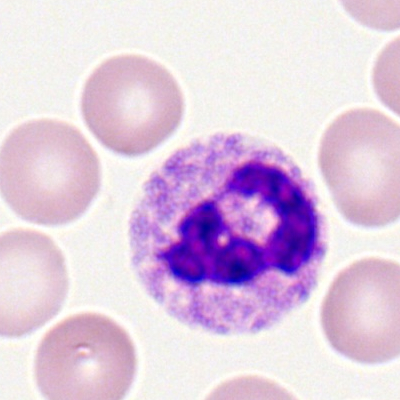A neutrophil (segmented) on a peripheral blood smear.